Bone marrow smear — 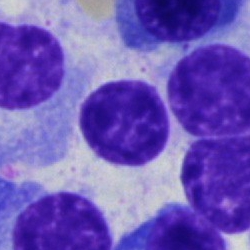
Specimen: bone marrow smear.
Cell type: lymphocyte.